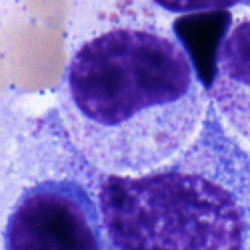

Cell type: metamyelocyte.